Bone marrow smear
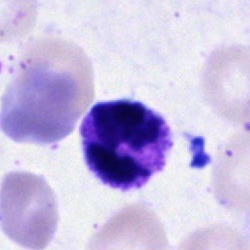Classification — polymorphonuclear neutrophil.